Bone marrow aspirate smear. MGG-stained:
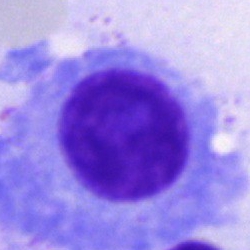The classification is plasma cell.